MGG-stained. Bone marrow aspirate smear. 250×250 px: 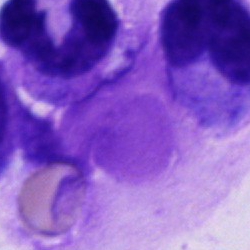Q: What is shown here?
A: An artifact.